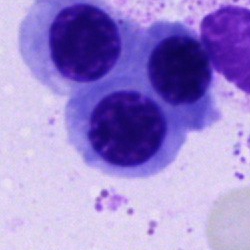Classification: normoblast.